Bone marrow smear.
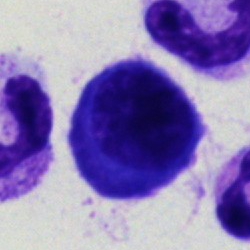
Morphology — plasma cell.